Peripheral blood smear — 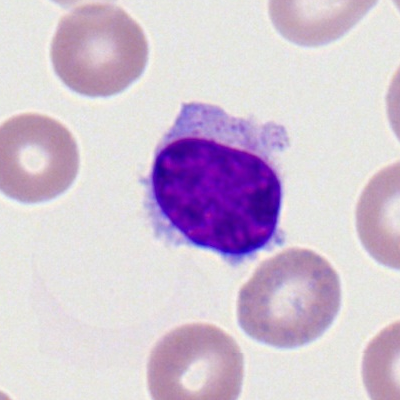 Q: Which cell type is shown here?
A: It is a typical lymphocyte.